May-Grünwald-Giemsa stain. Bone marrow aspirate smear:
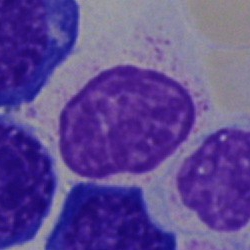

Q: What is shown here?
A: Artifact.